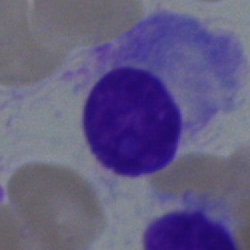
Showing a plasmacyte.